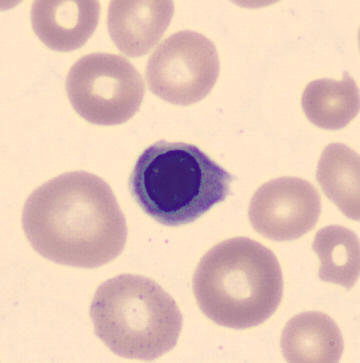Image: Peripheral blood smear.

Classification — nucleated red blood cell.